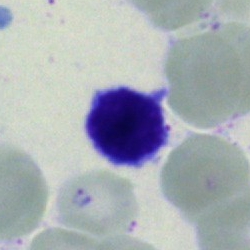 Specimen: bone marrow aspirate smear.
Cell type: lymphocyte.
Lineage: lymphoid.